Bone marrow aspirate smear; 250×250:
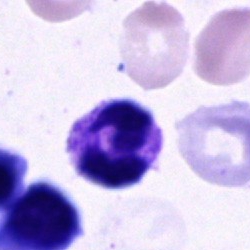
This is a segmented neutrophil.